Bone marrow aspirate smear:
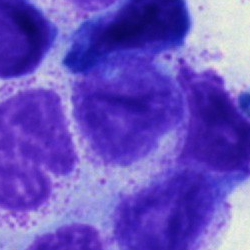 Unidentifiable cell.